Cropped around one cell · bone marrow smear · 250×250: 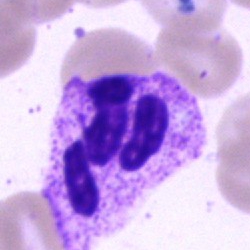

{"cell_type": "polymorphonuclear neutrophil", "lineage": "myeloid"}